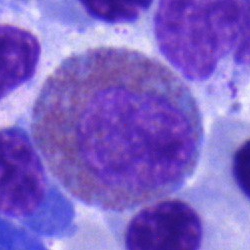 Specimen: bone marrow aspirate smear.
Morphological class: eosinophil.